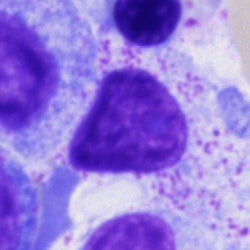
Unidentifiable cell.